Bone marrow smear.
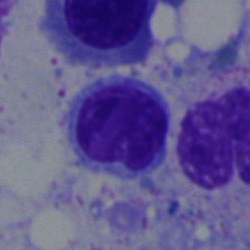
This is a lymphocyte.